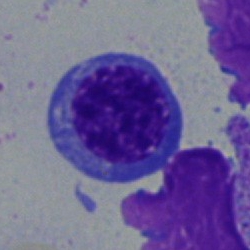 Morphological class: normoblast.